Bone marrow aspirate smear. Brightfield, 40× oil-immersion objective: 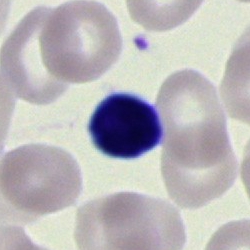This is a lymphocyte.